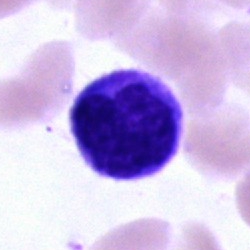
The cell is monocyte.